Bone marrow smear
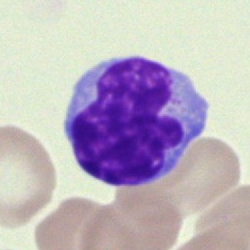 Cell type = lymphocyte.